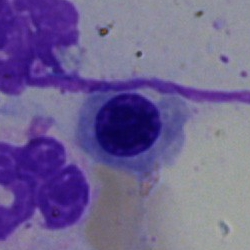 Impression → nucleated red cell.